Bone marrow smear; 250×250; May-Grünwald-Giemsa/Pappenheim stain — 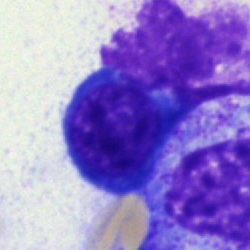 The cell is normoblast.